Bone marrow smear. 250 by 250 pixels. May-Grünwald-Giemsa/Pappenheim stain
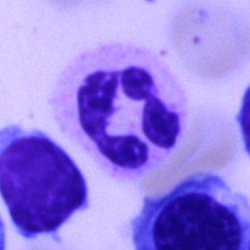

Morphology consistent with a polymorphonuclear neutrophil.